Bone marrow aspirate smear.
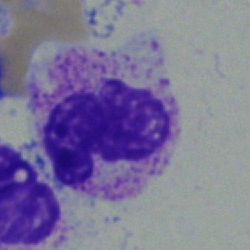Q: What is the morphological classification of this cell?
A: Segmented neutrophil.